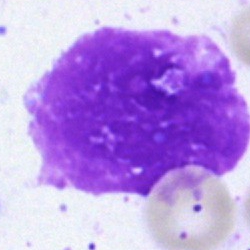Specimen: bone marrow aspirate smear.
Morphological class: artefact.